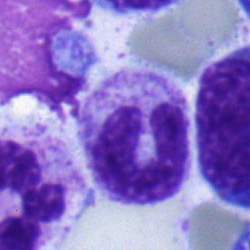
Neutrophil (band).